Bone marrow smear — 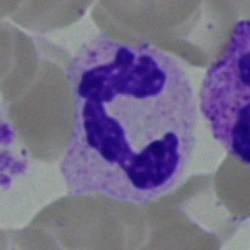 Classification: neutrophil (segmented).